Bone marrow smear — 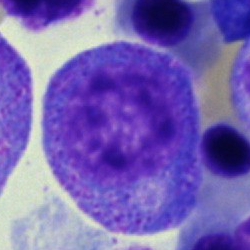 Morphology consistent with a progranulocyte.